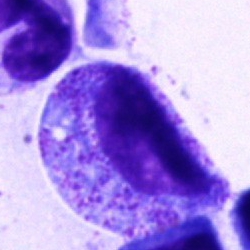Morphology — promyelocyte.